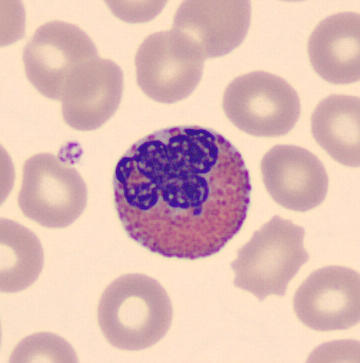

Specimen: peripheral blood film.
Classification: eosinophilic granulocyte.
Lineage: myeloid.